Bone marrow smear: 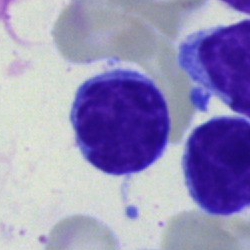 The cell shown is a lymphocyte.